400×400 · peripheral blood film.
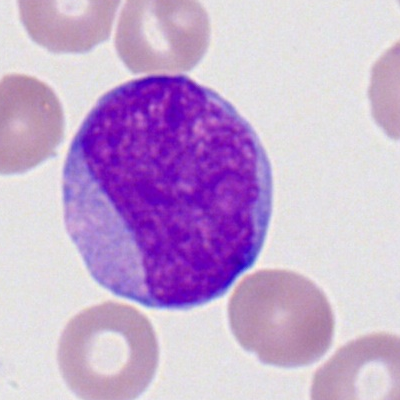 Morphological class: myeloblast.